Bone marrow smear.
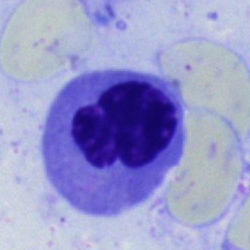 Showing a nucleated red cell.